Bone marrow aspirate smear — 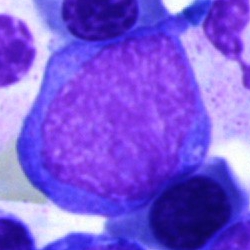
Specimen: bone marrow aspirate smear.
Classification: blast cell.